Bone marrow smear · brightfield microscopy, 40× oil immersion · cropped around one cell
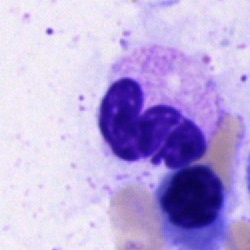The cell shown is a polymorphonuclear neutrophil.